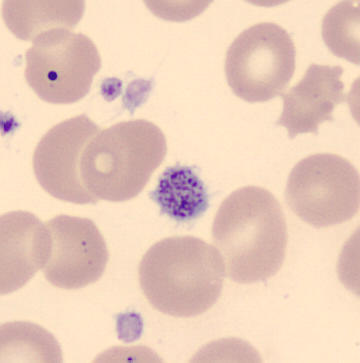Morphology consistent with a platelet.